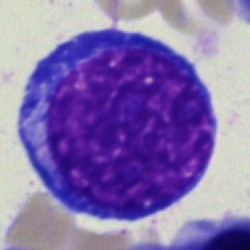 Impression → normoblast.